May-Grünwald-Giemsa/Pappenheim stain; bone marrow smear; brightfield microscopy, 40× oil immersion:
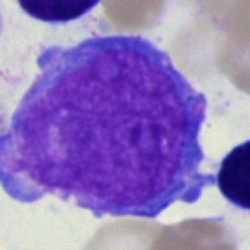 Showing a blast.